Cell of interest centered in the field. Bone marrow smear.
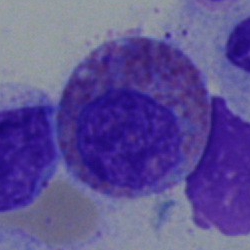

Eosinophil.